Cell of interest centered in the field; peripheral blood film
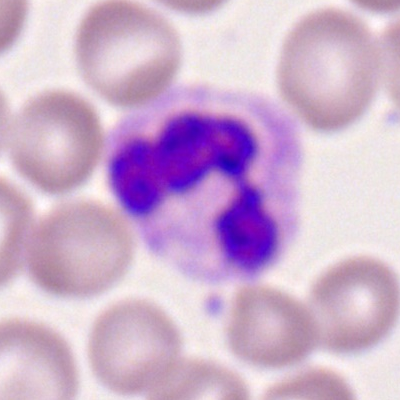Showing a segmented neutrophil.